MGG-stained; 250×250 px; bone marrow smear.
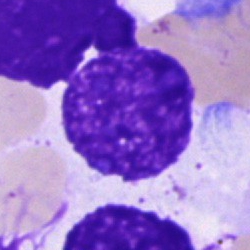
Cell: artefact.